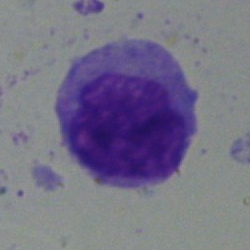

Bone marrow smear showing a monocyte.